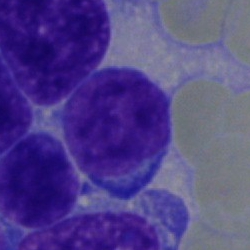 Cell type — blast.